Bone marrow aspirate smear: 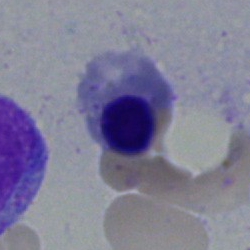

This is a normoblast.